Bone marrow smear.
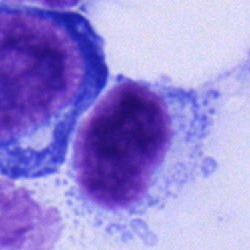

Q: What is shown here?
A: It is a lymphocyte.